Bone marrow smear; cropped around one cell:
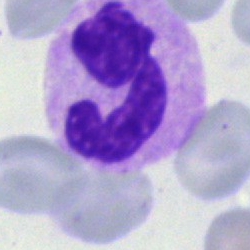 {"cell_type": "neutrophil (segmented)", "lineage": "myeloid"}